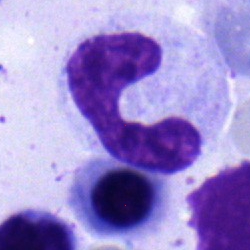 Cell at the center identified as a band neutrophil.